May-Grünwald-Giemsa/Pappenheim stain; bone marrow smear: 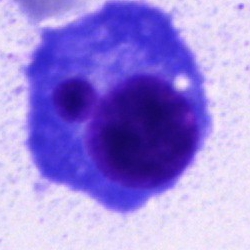

Classification: plasmacyte.